Bone marrow aspirate smear. Image size 250×250. Brightfield, 40× oil-immersion objective: 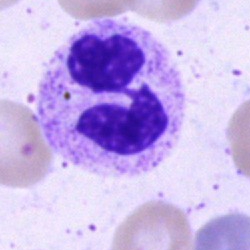Q: What type of cell is this?
A: It is a segmented neutrophil.